Bone marrow smear.
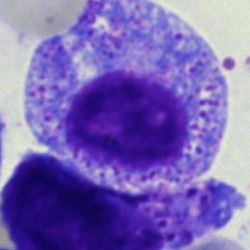 Classification: progranulocyte.